Bone marrow aspirate smear; Pappenheim-stained; 250 by 250 pixels
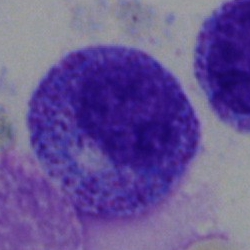
Impression — myelocyte.